Peripheral blood smear · Romanowsky-type stain: 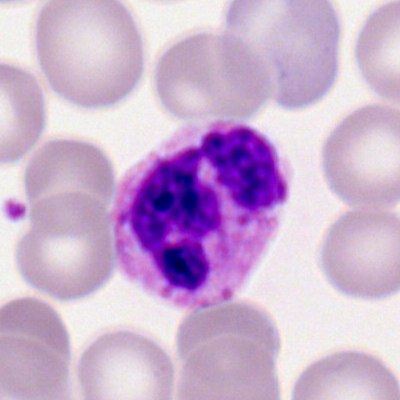

Q: What is shown here?
A: This is a basophilic granulocyte.